Bone marrow aspirate smear:
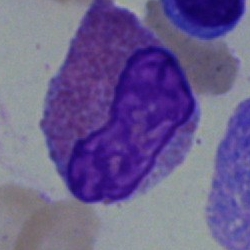

Cell type = eosinophil.